Bone marrow aspirate smear. 250 by 250 pixels
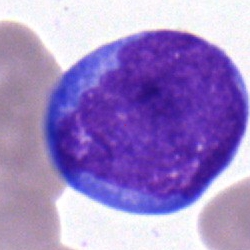
Cell at the center identified as a blast.